Bone marrow aspirate smear — 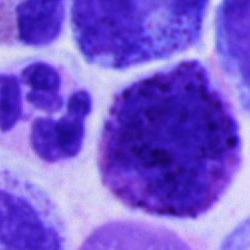Q: What is shown here?
A: A basophil.